Bone marrow smear — 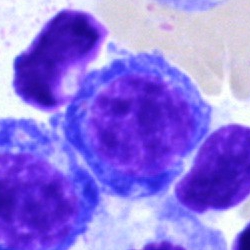 A nucleated red blood cell.